Bone marrow aspirate smear
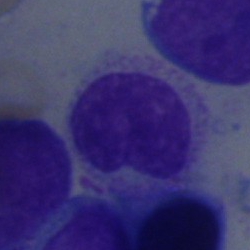Impression → metamyelocyte.